Bone marrow aspirate smear.
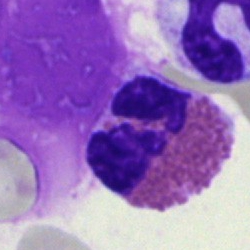 Specimen: bone marrow smear.
Classification: eosinophilic granulocyte.